Bone marrow aspirate smear · image size 250×250:
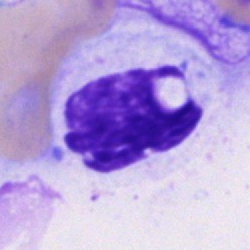
Specimen: bone marrow aspirate smear.
Cell type: artefact.